Bone marrow aspirate smear.
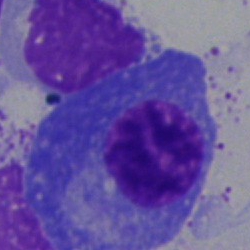{"cell_type": "plasma cell"}